Bone marrow smear. 40× objective, oil immersion.
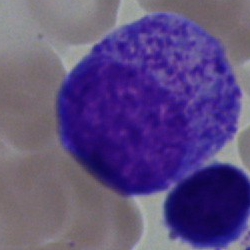
A promyelocyte.